400×400 px · peripheral blood film:
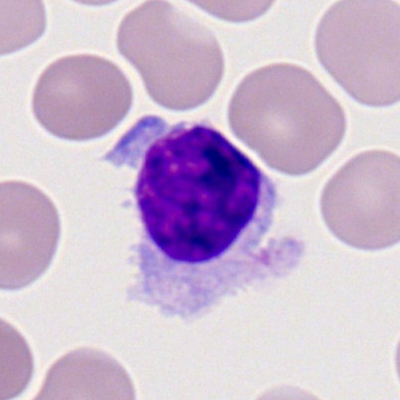

Impression — lymphocyte.